Bone marrow aspirate smear:
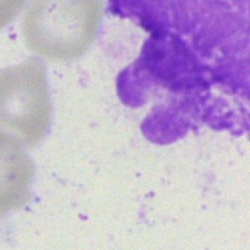

Q: What is shown here?
A: An artifact.